Bone marrow smear
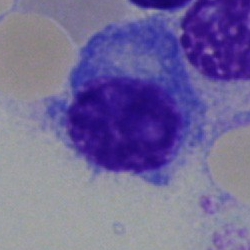

The classification is plasma cell.